Bone marrow aspirate smear; Pappenheim-stained.
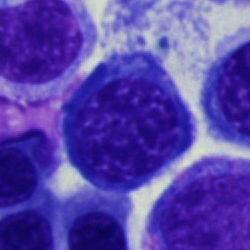

Specimen: bone marrow smear.
Classification: nucleated red cell.